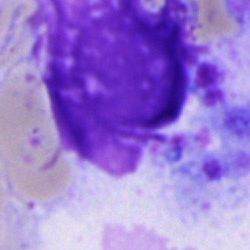
Cell at the center identified as an artifact.